May-Grünwald-Giemsa/Pappenheim stain · bone marrow aspirate smear — 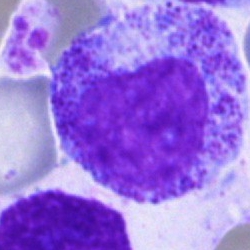Morphology → promyelocyte.